Bone marrow smear
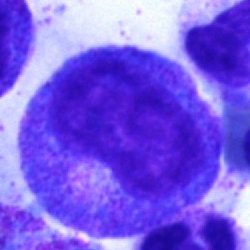 This is a promyelocyte.